CellaVision DM96; peripheral blood smear: 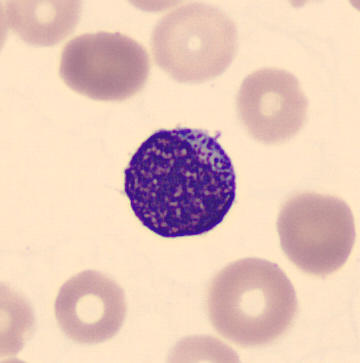A myelocyte.